Field centered on one cell · bone marrow smear.
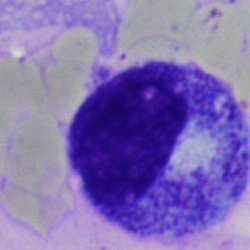
Specimen: bone marrow aspirate smear.
Cell: progranulocyte.
Lineage: myeloid.